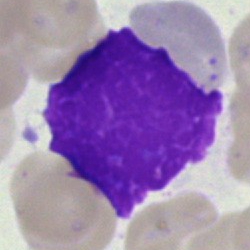

Specimen: bone marrow aspirate smear.
Cell type: artifact.